Bone marrow aspirate smear. Cell of interest centered in the field.
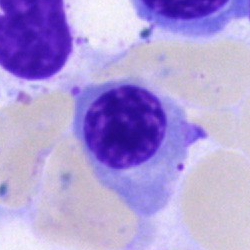
Q: What is the morphological classification of this cell?
A: It is a nucleated red blood cell.